Bone marrow aspirate smear.
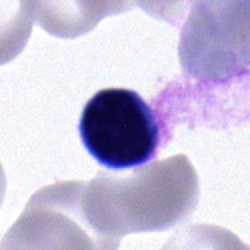 Specimen: bone marrow smear.
Classification: lymphocyte.